Bone marrow aspirate smear — 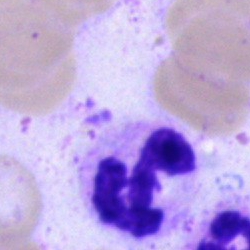

Classification = neutrophil (segmented).